100× objective, oil immersion · single-cell crop · peripheral blood smear:
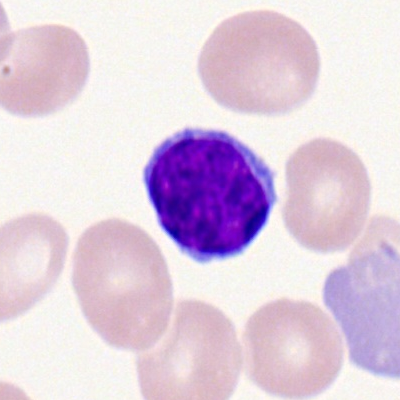

A typical lymphocyte.